Brightfield, 40× oil-immersion objective. Bone marrow aspirate smear: 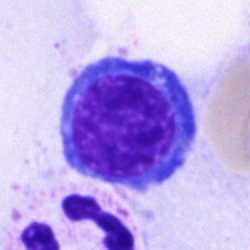

Morphological class — nucleated red cell.